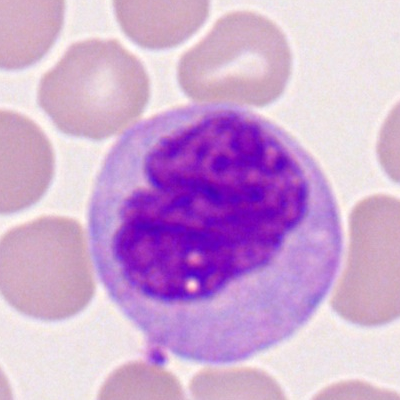

Peripheral blood film, cell at the center — monocyte.